Bone marrow smear; cropped around one cell
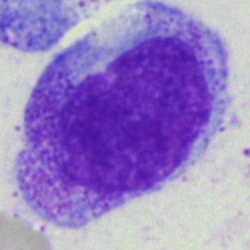 Morphology consistent with a promyelocyte.